Cropped around one cell. Bone marrow aspirate smear: 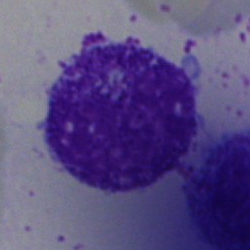 Q: What type of cell is this?
A: It is a myelocyte.